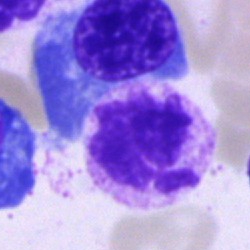 Morphological class: neutrophil (segmented).